Cropped around one cell · bone marrow aspirate smear
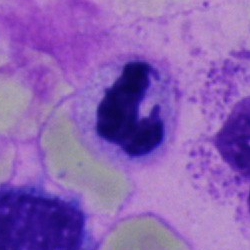
Classification: segmented neutrophil.